Bone marrow smear: 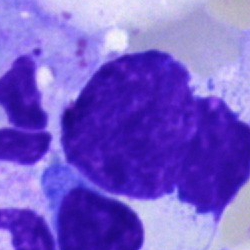
Impression → artifact.